Bone marrow smear: 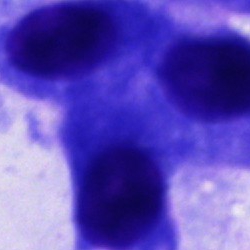Classification = other cell type.